Bone marrow smear. Brightfield, 40× oil-immersion objective. Pappenheim-stained:
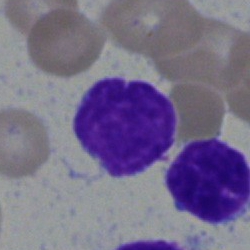The morphological class is lymphocyte.